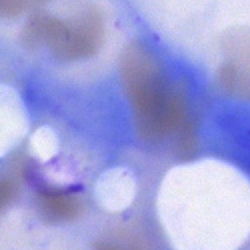Morphology — artefact.